Bone marrow aspirate smear — 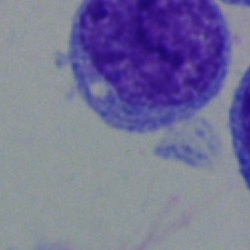

Classification = blast cell.